Bone marrow aspirate smear — 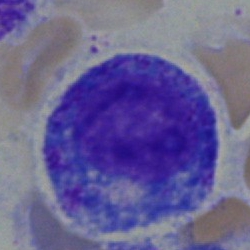
Specimen: bone marrow aspirate smear.
Classification: progranulocyte.